40× objective, oil immersion. Bone marrow smear: 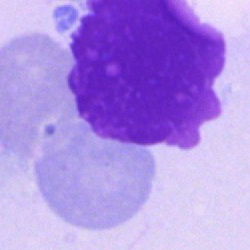

The cell shown is an artifact.